Bone marrow smear.
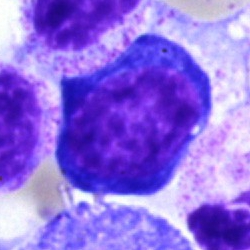 Cell type: pronormoblast.